Bone marrow smear — 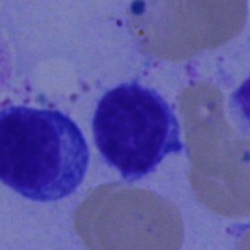

The morphological class is lymphocyte.